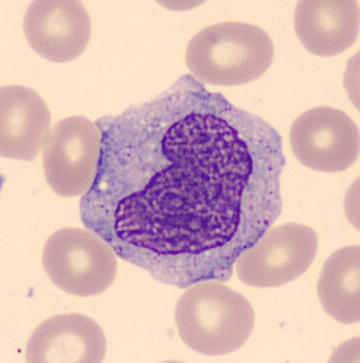 Q: What is the morphological classification of this cell?
A: Monocyte.